Bone marrow aspirate smear; 250 by 250 pixels — 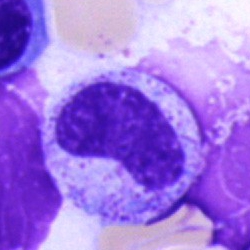

The cell shown is a metamyelocyte.